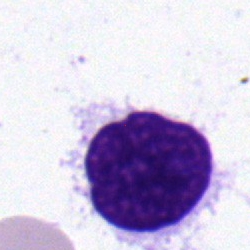 Cell type = lymphocyte.